Bone marrow smear
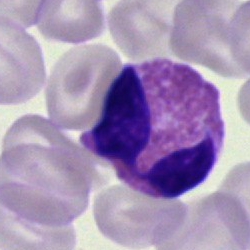Morphology consistent with an eosinophil.